Bone marrow aspirate smear:
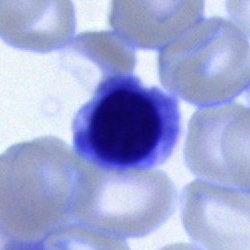 This is an erythroblast.